Bone marrow aspirate smear:
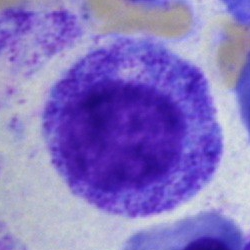
{"cell_type": "promyelocyte", "lineage": "myeloid"}